Bone marrow aspirate smear — 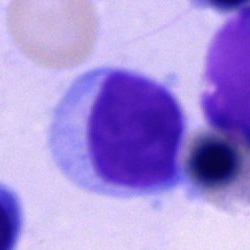 Q: What type of cell is this?
A: This is a lymphocyte.